Bone marrow smear · brightfield, 40× oil-immersion objective.
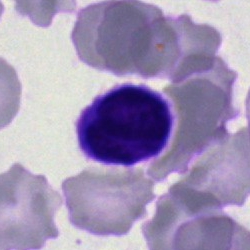Morphology → lymphocyte.